250×250. Bone marrow aspirate smear
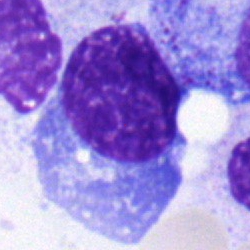Morphology consistent with a plasmacyte.